Bone marrow aspirate smear — 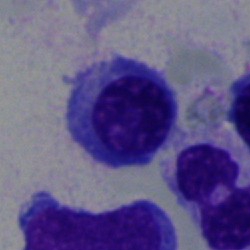
Morphological class = nucleated red cell.